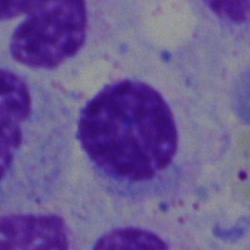Impression → lymphocyte.